Bone marrow smear — 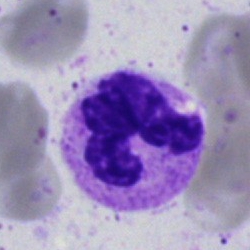The classification is polymorphonuclear neutrophil.